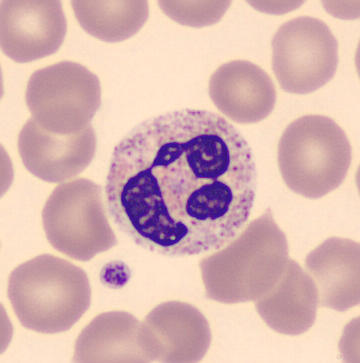

The cell is segmented neutrophil.